Bone marrow smear:
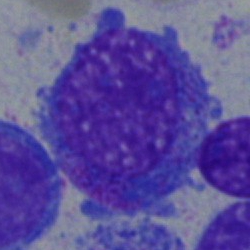

Specimen: bone marrow smear.
Classification: blast cell.